Bone marrow aspirate smear:
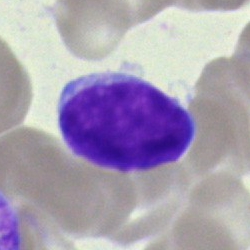The cell type is lymphocyte.